Bone marrow smear · cropped around one cell: 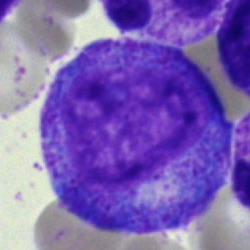

Cell at the center identified as a progranulocyte.